Bone marrow smear. 250×250: 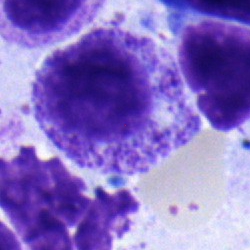

Myelocyte.